40× oil immersion; May-Grünwald-Giemsa/Pappenheim stain; bone marrow aspirate smear.
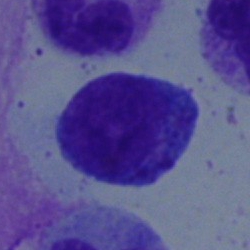 Showing a blast.